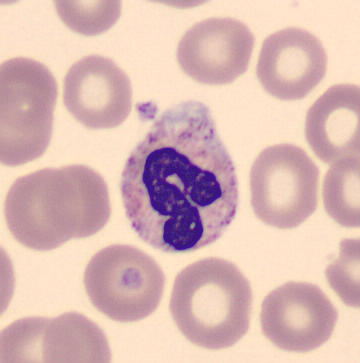Image: Peripheral blood film. May-Grünwald-Giemsa-stained. CellaVision DM96 digital cell image.

Classification: neutrophil (band).